250×250 px. Bone marrow aspirate smear. Single-cell crop.
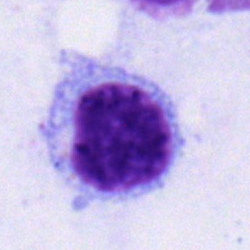{"cell_type": "lymphocyte", "lineage": "lymphoid"}